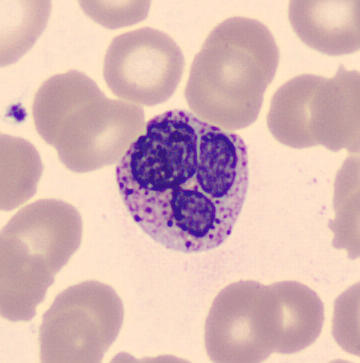

Cell at the center identified as a basophil.